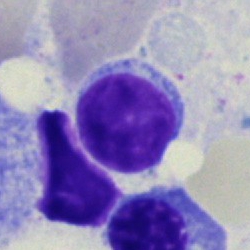Cell at the center identified as a lymphocyte.